Bone marrow smear:
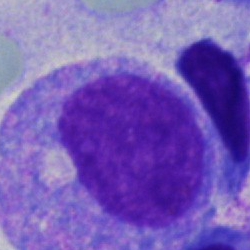This is a progranulocyte.